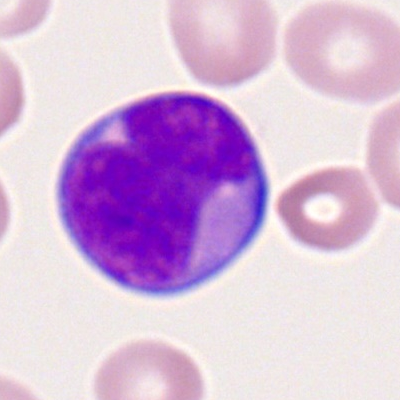 Morphology → myeloblast.